MGG-stained · bone marrow smear · 40× oil immersion — 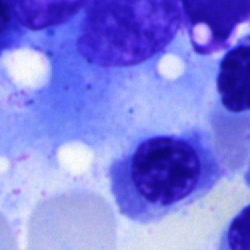Specimen: bone marrow smear.
Cell: nucleated red blood cell.
Lineage: erythroid.